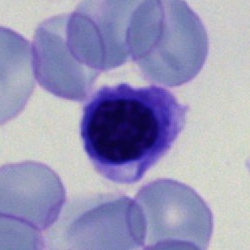
Cell at the center identified as a normoblast.